Bone marrow aspirate smear. Cell of interest centered in the field
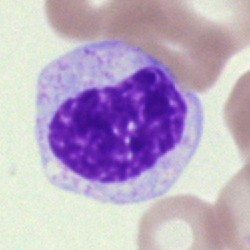

Myelocyte.